250×250. Pappenheim-stained. Bone marrow aspirate smear.
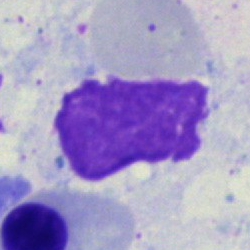
Showing an artifact.